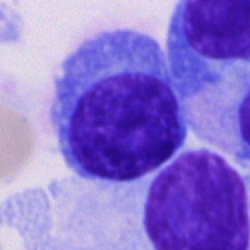

Q: What cell is this?
A: Plasma cell.